Bone marrow aspirate smear.
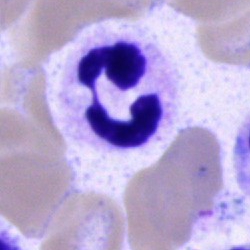 Q: What type of cell is this?
A: Polymorphonuclear neutrophil.